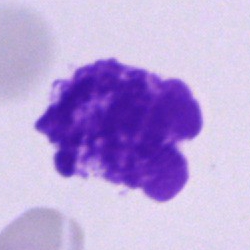Impression — artefact.